Bone marrow aspirate smear — 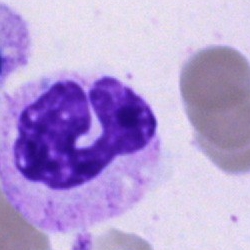
Specimen: bone marrow smear.
Morphological class: segmented neutrophil.
Lineage: myeloid.